Bone marrow smear: 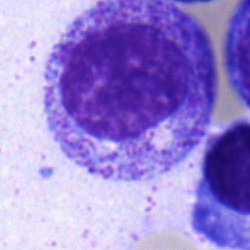

Q: What cell is this?
A: It is a myelocyte.